Bone marrow smear.
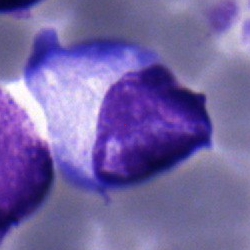Q: Identify the cell.
A: A lymphocyte.